Image size 250×250; bone marrow aspirate smear; 40× oil immersion — 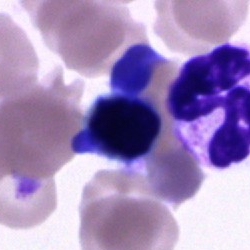Morphology consistent with an unidentifiable cell.